Bone marrow smear — 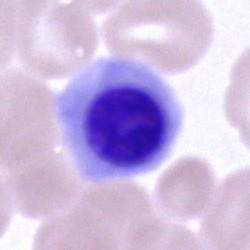
Cell — nucleated red blood cell.